Bone marrow aspirate smear:
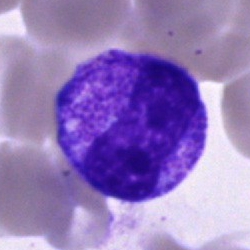
Cell at the center identified as a band-form neutrophil.